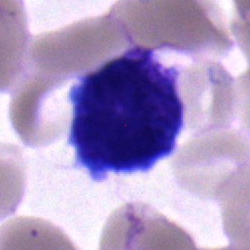 Bone marrow smear showing a blast cell.